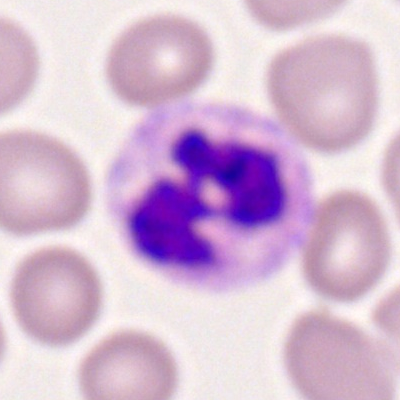 Q: Which cell type is shown here?
A: This is a neutrophil (segmented).